Bone marrow aspirate smear.
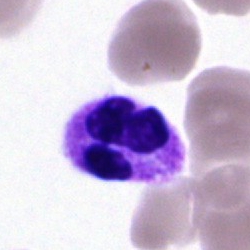 Showing a segmented neutrophil.